Bone marrow smear: 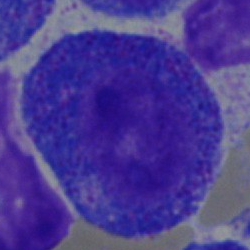
Showing a progranulocyte.